Bone marrow smear — 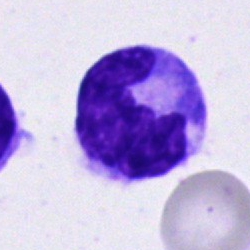

Q: What cell is this?
A: A monocyte.